Cell of interest centered in the field · bone marrow smear — 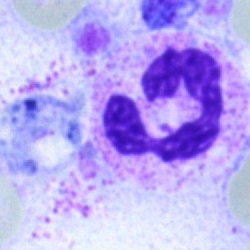Morphological class: segmented neutrophil.